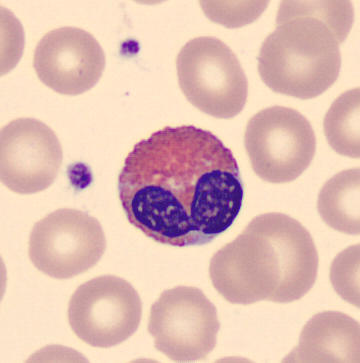 An eosinophil.

Cell of interest centered in the field. Peripheral blood smear.